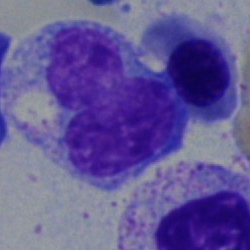

Cell type — monocyte.